Bone marrow aspirate smear: 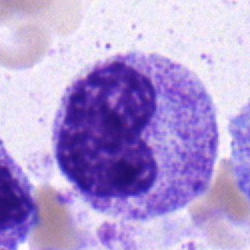

{"cell_type": "metamyelocyte", "lineage": "myeloid"}